Brightfield, 40× oil-immersion objective · bone marrow smear:
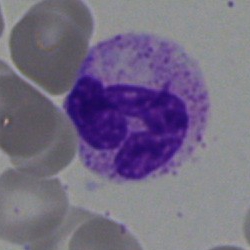
Q: Which cell type is shown here?
A: A neutrophil (segmented).